Pappenheim-stained; bone marrow aspirate smear; brightfield, 40× oil-immersion objective.
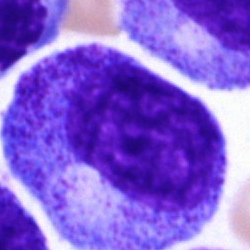 Progranulocyte.